Brightfield, 40× oil-immersion objective. 250×250. Bone marrow smear:
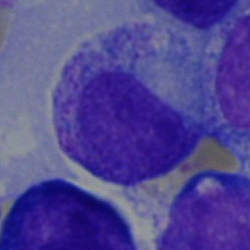
Cell: myelocyte.